Bone marrow aspirate smear. Single-cell crop:
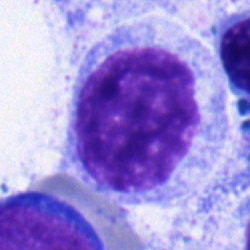
Q: Which cell type is shown here?
A: A myelocyte.